Bone marrow aspirate smear — 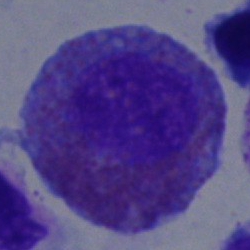An eosinophil.